Bone marrow aspirate smear. Brightfield, 40× oil-immersion objective:
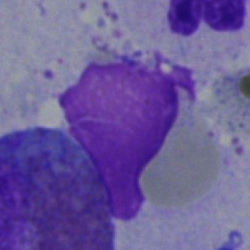 {"cell_type": "artifact"}